Bone marrow aspirate smear: 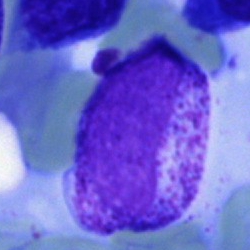This is a myelocyte.